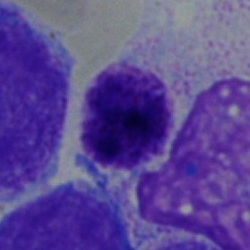Impression — basophil.